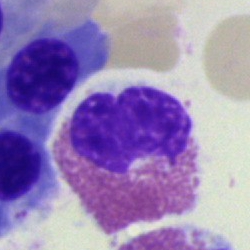

The cell shown is an eosinophil.